Bone marrow smear · MGG-stained · 40× oil immersion: 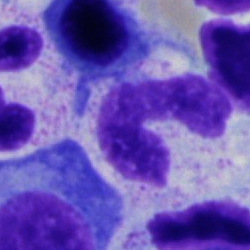Cell type = polymorphonuclear neutrophil.